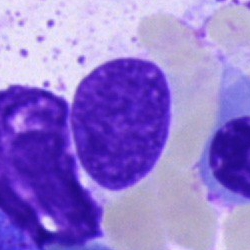

This is an artefact.